Bone marrow aspirate smear — 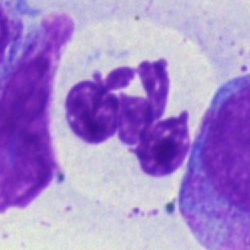

Morphology → neutrophil (segmented).